May-Grünwald-Giemsa stain · bone marrow aspirate smear:
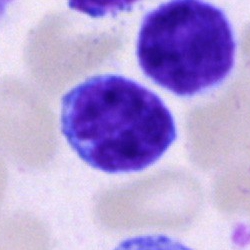

The cell type is lymphocyte.